May-Grünwald-Giemsa stain; 40× oil immersion; bone marrow smear
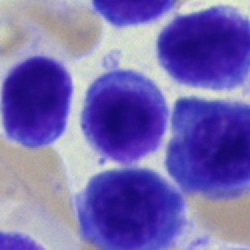
The cell type is lymphocyte.